Bone marrow smear: 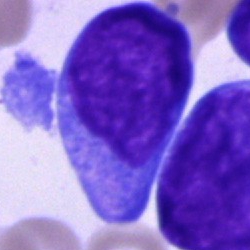

Classification — blast.